Bone marrow smear; single-cell crop: 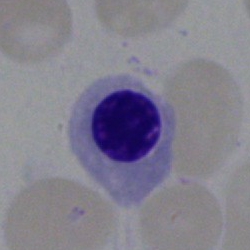
{"cell_type": "nucleated red blood cell"}